Brightfield microscopy, 40× oil immersion. 250 by 250 pixels. Bone marrow aspirate smear: 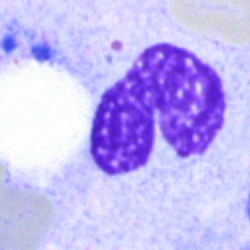
The cell type is artifact.